May-Grünwald-Giemsa stain. Bone marrow smear. 250×250 px: 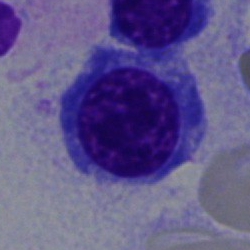
Cell: nucleated red cell.